May-Grünwald-Giemsa stain · field centered on one cell · bone marrow smear.
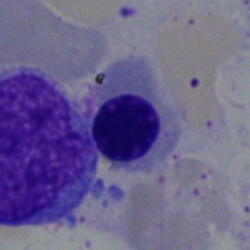

Specimen: bone marrow smear.
Cell: normoblast.